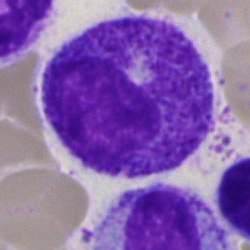
Bone marrow aspirate smear, cell at the center — progranulocyte.